Romanowsky-type stain; 400 by 400 pixels; peripheral blood film:
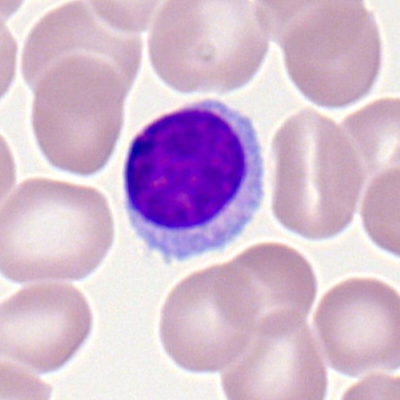

Cell = typical lymphocyte.